Field centered on one cell. Bone marrow smear.
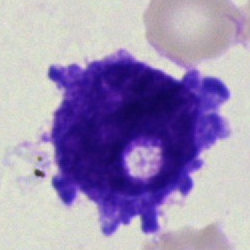

Q: What cell is this?
A: A blast cell.